Bone marrow smear — 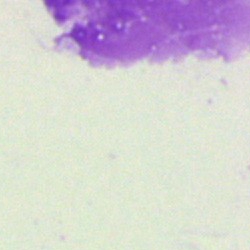Morphology consistent with an artefact.